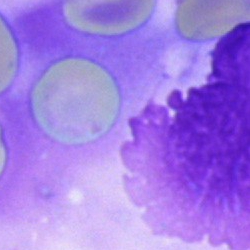

Cell type — artefact.